Bone marrow aspirate smear.
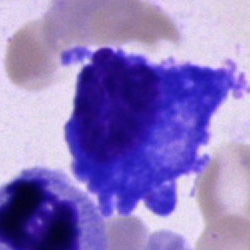Q: What type of cell is this?
A: Plasmacyte.